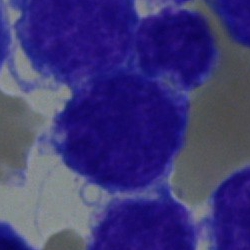

The morphological class is blast.